Peripheral blood film:
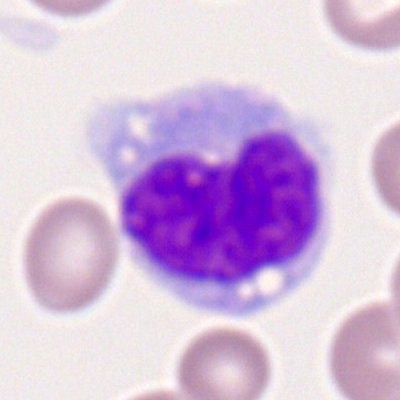
The morphological class is monocyte.